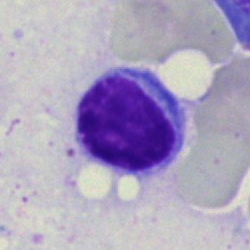

Impression → lymphocyte.